Cropped around one cell. Bone marrow smear: 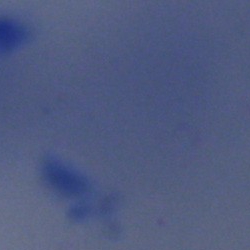

Q: What is shown here?
A: An artifact.